Bone marrow aspirate smear.
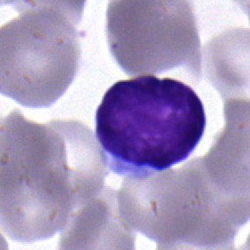
The cell is lymphocyte.